Bone marrow aspirate smear:
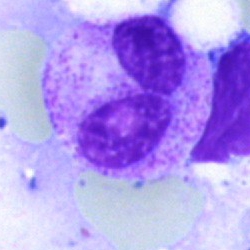Morphology → polymorphonuclear neutrophil.